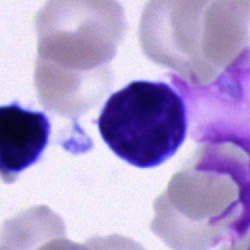
The cell type is lymphocyte.